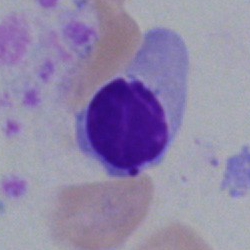 {"cell_type": "artifact"}